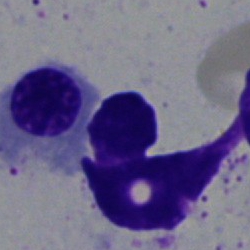

{"cell_type": "normoblast"}